Peripheral blood film: 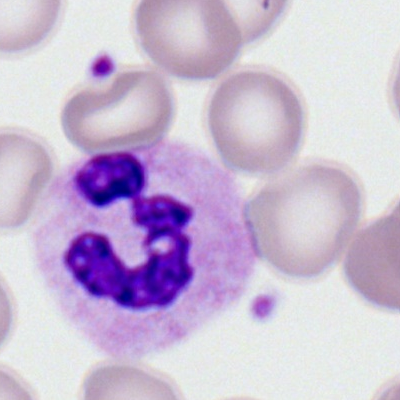

Showing a polymorphonuclear neutrophil.